Bone marrow aspirate smear: 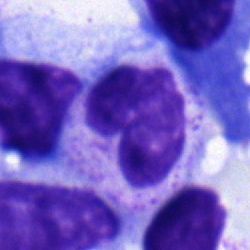Q: What is the morphological classification of this cell?
A: It is a stab cell.